Romanowsky stain; peripheral blood smear; 100× oil immersion, 14.14 px/µm — 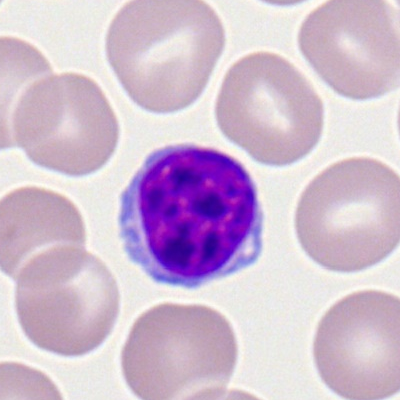
Morphology consistent with a typical lymphocyte.